Bone marrow smear. Cropped around one cell — 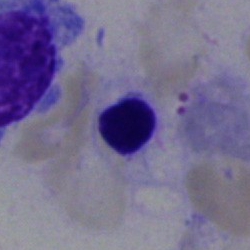

Morphological class: nucleated red cell.